May-Grünwald-Giemsa/Pappenheim stain; bone marrow aspirate smear; brightfield, 40× oil-immersion objective.
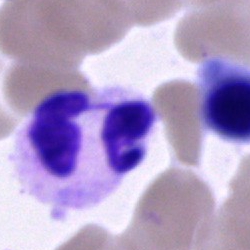
Q: What type of cell is this?
A: This is a neutrophil (segmented).